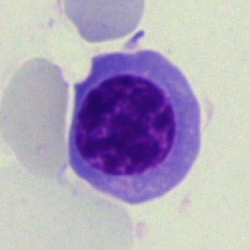

Morphological class = erythroblast.